40× oil immersion; bone marrow aspirate smear.
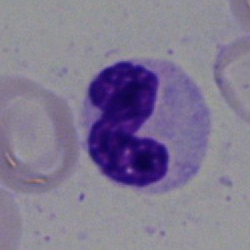

The cell shown is a polymorphonuclear neutrophil.